MGG-stained · bone marrow aspirate smear — 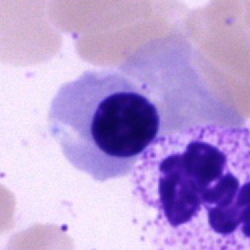

Specimen: bone marrow smear.
Cell type: erythroblast.